Bone marrow aspirate smear; image size 250×250; brightfield, 40× oil-immersion objective:
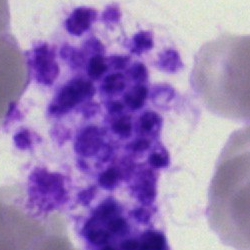
Showing an artifact.